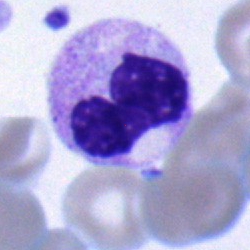Single-cell crop from a bone marrow smear: neutrophil (band).